Bone marrow smear. 40× objective, oil immersion
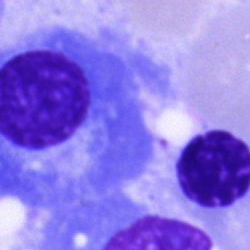

{"cell_type": "plasmacyte"}